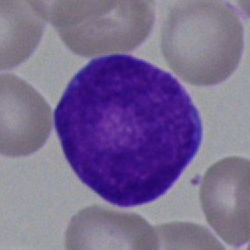Morphological class = blast.